40× objective, oil immersion · bone marrow smear: 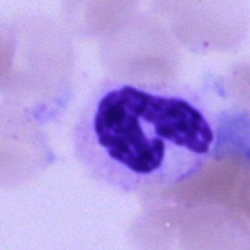

Classification — segmented neutrophil.